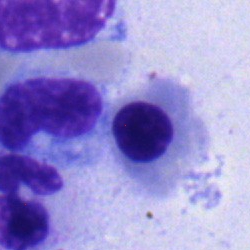

{"cell_type": "normoblast"}